100× oil immersion. Peripheral blood film. Romanowsky-type stain.
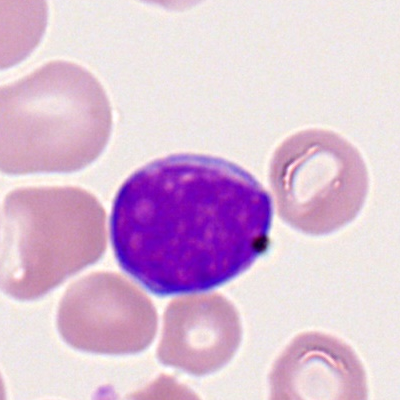Cell at the center identified as a myeloblast.